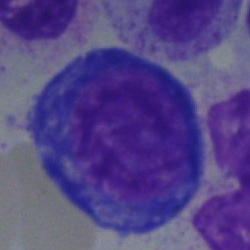
Morphological class: erythroblast.